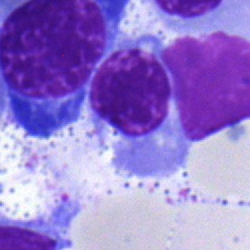Morphological class — normoblast.